Bone marrow smear. Single-cell crop: 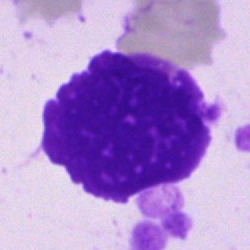

An artefact.